Bone marrow aspirate smear
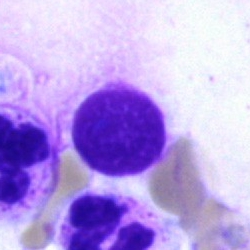Q: What is shown here?
A: An artifact.